Bone marrow smear: 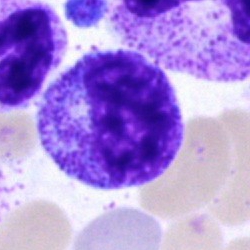Showing a myelocyte.